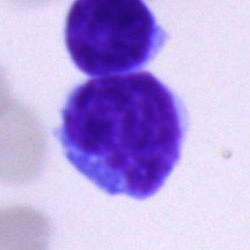The cell is lymphocyte.